Bone marrow aspirate smear · MGG-stained · image size 250×250: 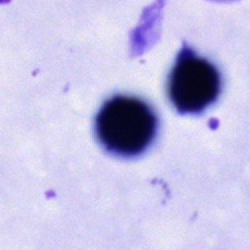

Q: Identify the cell.
A: This is an unidentifiable cell.